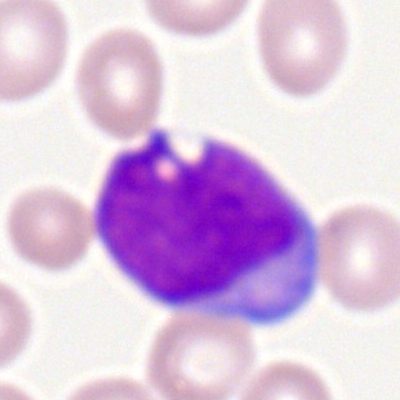 Cell type: myeloblast.